Bone marrow aspirate smear:
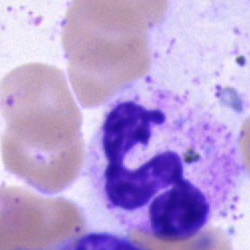Cell: neutrophil (segmented).